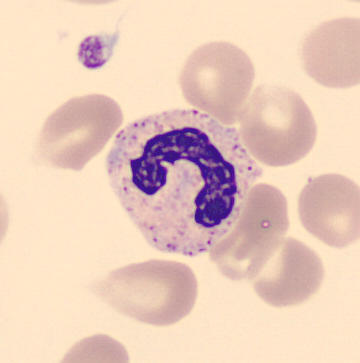Preparation: Peripheral blood smear · image size 360×363 · May Grünwald-Giemsa stain.

Morphology — stab cell.